400×400; peripheral blood film; Romanowsky stain.
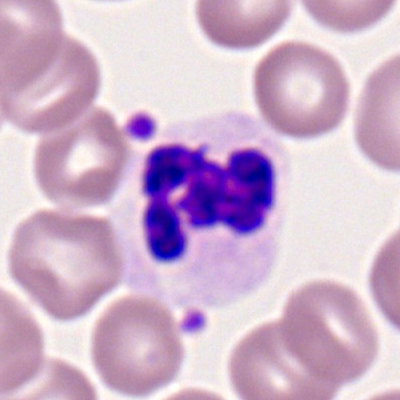
Specimen: peripheral blood smear.
Classification: polymorphonuclear neutrophil.
Lineage: myeloid.